Bone marrow smear — 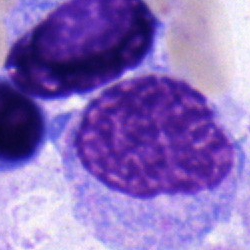
Q: What type of cell is this?
A: A myelocyte.